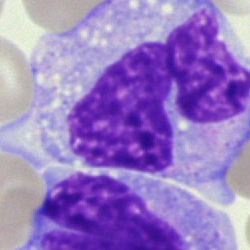

Bone marrow aspirate smear, cell at the center — monocyte.